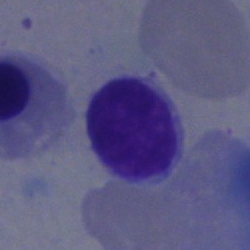 Specimen: bone marrow aspirate smear.
Classification: artifact.